Bone marrow aspirate smear. May-Grünwald-Giemsa stain. 40× oil immersion:
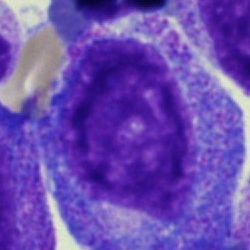 Specimen: bone marrow aspirate smear.
Cell type: progranulocyte.
Lineage: myeloid.